May-Grünwald-Giemsa/Pappenheim stain · 40× oil immersion · bone marrow aspirate smear.
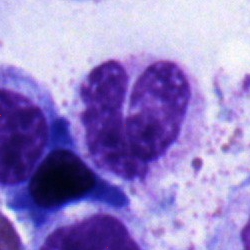
Morphology — band neutrophil.